Brightfield microscopy, 40× oil immersion; bone marrow aspirate smear; 250×250 px.
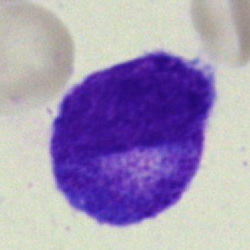Cell type: myelocyte.